Peripheral blood smear: 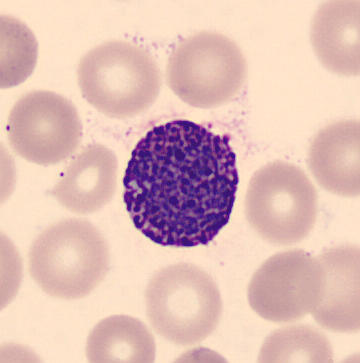

The cell shown is a basophil.